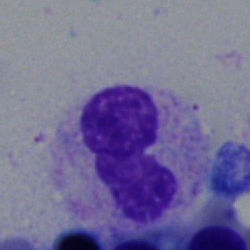The classification is polymorphonuclear neutrophil.